Field centered on one cell · 40× oil immersion · bone marrow smear: 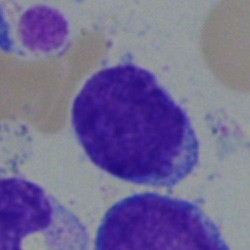
The classification is lymphocyte.